Image size 250×250; MGG-stained; bone marrow smear
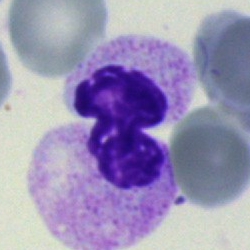

Classification = segmented neutrophil.